Bone marrow smear; cropped around one cell:
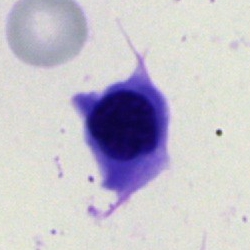Cell type: erythroblast.